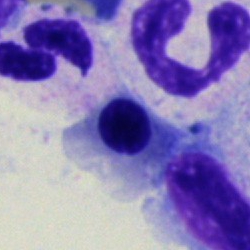

Specimen: bone marrow aspirate smear.
Cell type: nucleated red cell.